Bone marrow aspirate smear · brightfield, 40× oil-immersion objective · image size 250×250: 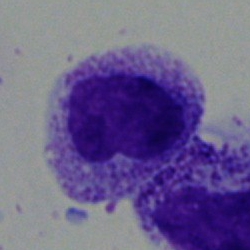Cell: metamyelocyte.